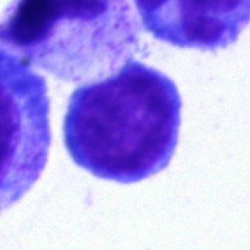

Classification: lymphocyte.